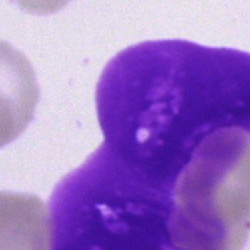
The morphological class is artefact.